Image size 250×250; bone marrow smear
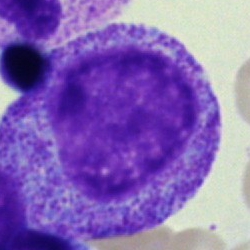

Cell type: promyelocyte.